Bone marrow aspirate smear; 250×250
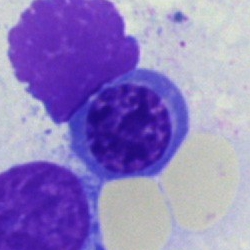
Cell type: nucleated red cell.